Peripheral blood film.
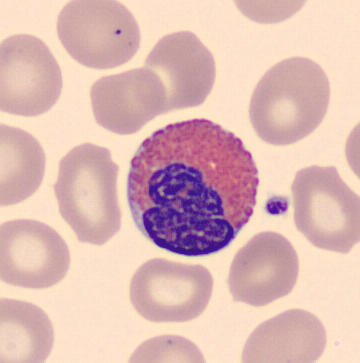Cell at the center identified as an eosinophilic granulocyte.